250×250 · bone marrow aspirate smear: 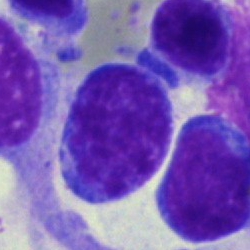Cell: lymphocyte.